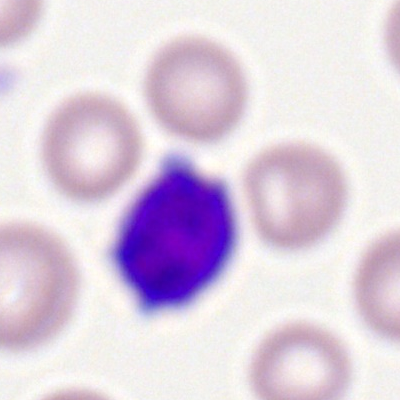 {"cell_type": "typical lymphocyte", "lineage": "lymphoid"}